250×250. Bone marrow aspirate smear. Cropped around one cell
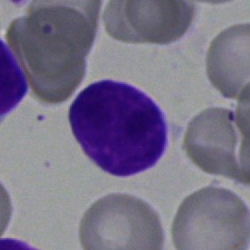
Specimen: bone marrow smear.
Cell type: lymphocyte.
Lineage: lymphoid.